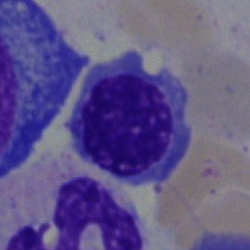

Q: What is the morphological classification of this cell?
A: An erythroblast.